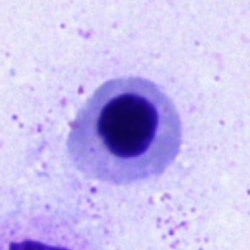 Bone marrow smear showing an erythroblast.